Bone marrow smear · cell of interest centered in the field
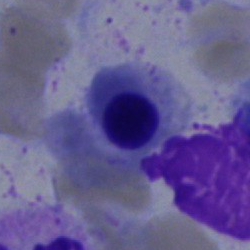

Impression → erythroblast.